Brightfield microscopy, 40× oil immersion. Bone marrow aspirate smear:
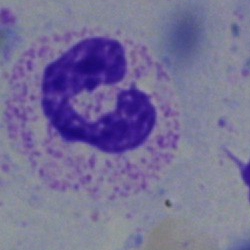

Q: What is the morphological classification of this cell?
A: Neutrophil (segmented).